Peripheral blood smear; 400×400 px; Romanowsky-type stain
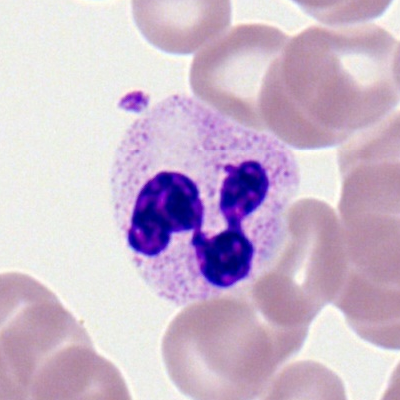 Cell type: polymorphonuclear neutrophil.